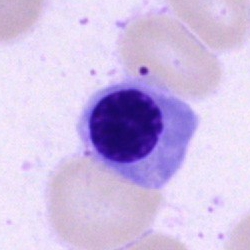The classification is normoblast.